Bone marrow aspirate smear: 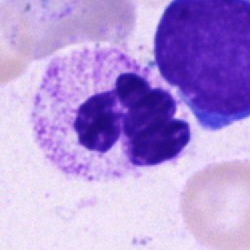 {"cell_type": "segmented neutrophil", "lineage": "myeloid"}